Bone marrow aspirate smear
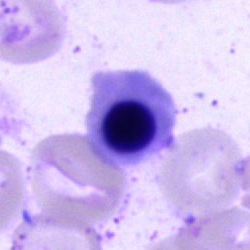

The classification is erythroblast.